250×250 px; bone marrow aspirate smear; MGG-stained:
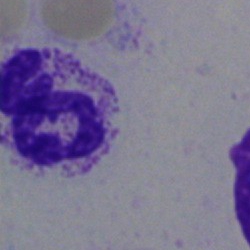
Specimen: bone marrow aspirate smear.
Cell: polymorphonuclear neutrophil.
Lineage: myeloid.